Bone marrow aspirate smear; 250×250: 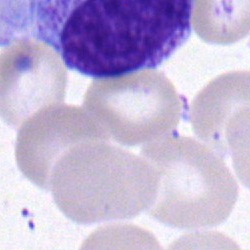
Specimen: bone marrow aspirate smear.
Cell type: myelocyte.